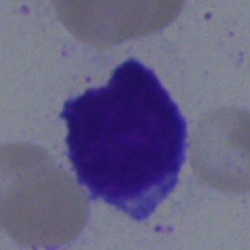
Morphology → lymphocyte.